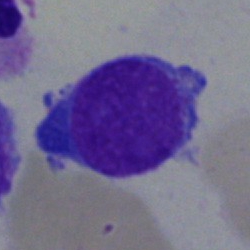
Showing a lymphocyte.